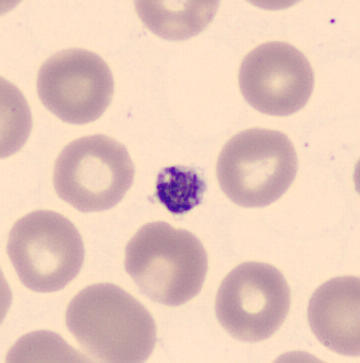 MGG-stained; peripheral blood smear. A platelet (thrombocyte).